Bone marrow aspirate smear.
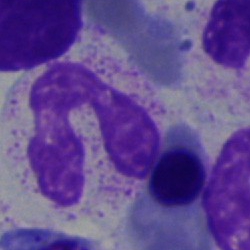

Q: What cell is this?
A: A polymorphonuclear neutrophil.